Bone marrow smear. Cell of interest centered in the field: 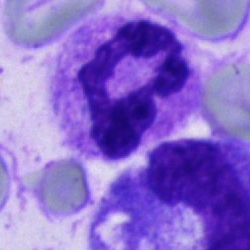

Cell type — polymorphonuclear neutrophil.